Brightfield, 40× oil-immersion objective; bone marrow aspirate smear:
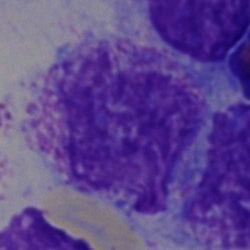
Morphology → artefact.